Bone marrow aspirate smear; May-Grünwald-Giemsa/Pappenheim stain
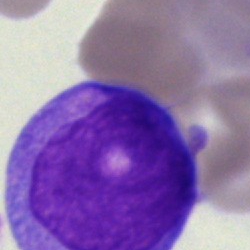
Q: What type of cell is this?
A: Blast.